Bone marrow aspirate smear. Image size 250×250
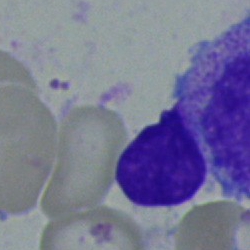Classification — lymphocyte.